Bone marrow smear.
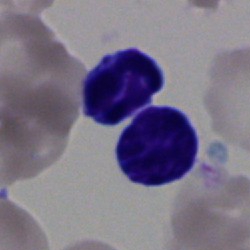
Q: What is shown here?
A: A lymphocyte.